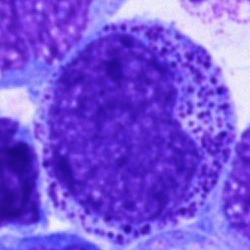
Morphological class: progranulocyte.